May-Grünwald-Giemsa/Pappenheim stain; bone marrow aspirate smear: 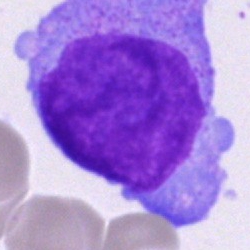

Showing a blast cell.